Bone marrow smear
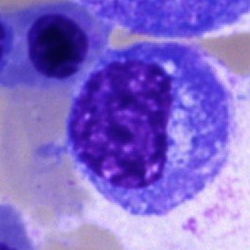 Q: Which cell type is shown here?
A: A promyelocyte.